Bone marrow smear — 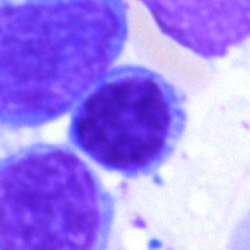

Morphological class: lymphocyte.